Single-cell crop. May-Grünwald-Giemsa/Pappenheim stain. Bone marrow smear
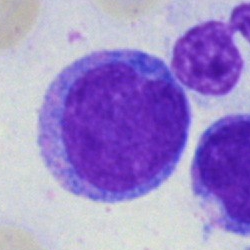 This is a blast cell.